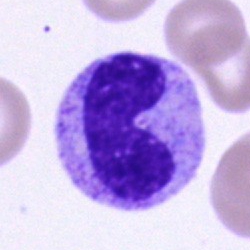 Morphological class — neutrophil (band).